Bone marrow aspirate smear.
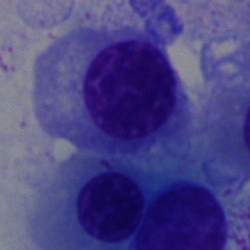The morphological class is nucleated red cell.